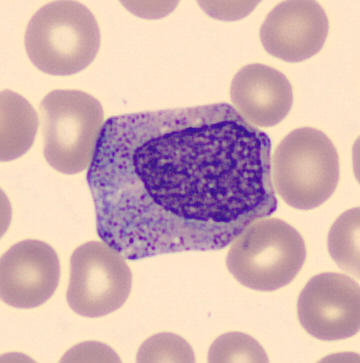A myelocyte.